250×250. Bone marrow aspirate smear. May-Grünwald-Giemsa/Pappenheim stain.
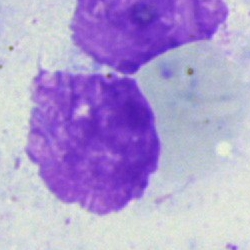 This is an artifact.